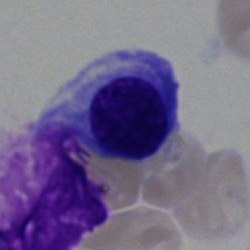
Showing a nucleated red blood cell.